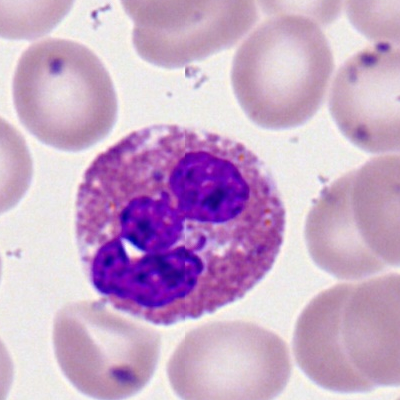Specimen: peripheral blood film.
Morphological class: eosinophilic granulocyte.
Lineage: myeloid.